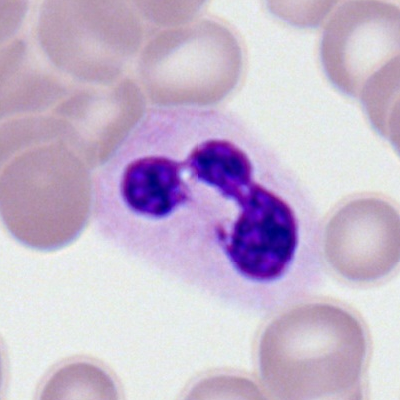 Cell at the center identified as a segmented neutrophil.